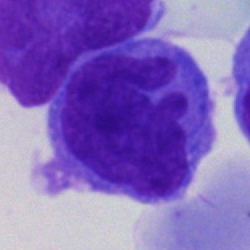

Single-cell crop from a bone marrow smear: blast.